May-Grünwald-Giemsa/Pappenheim stain; bone marrow aspirate smear — 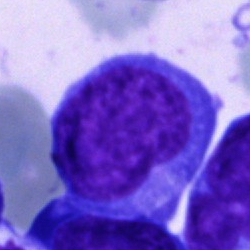Morphological class = blast.